Pappenheim-stained. Image size 250×250. Bone marrow smear.
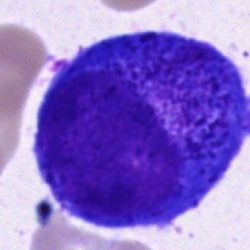 Impression → progranulocyte.